Bone marrow smear
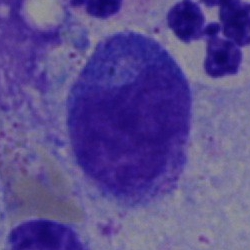
Classification: myelocyte.